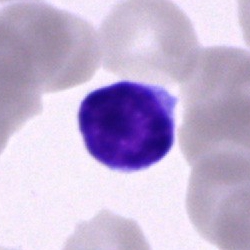This is a lymphocyte.